Bone marrow smear · image size 250×250 · MGG-stained
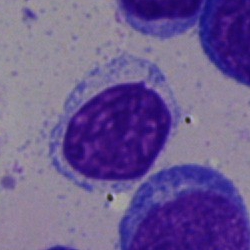

Cell type: lymphocyte.